Bone marrow aspirate smear.
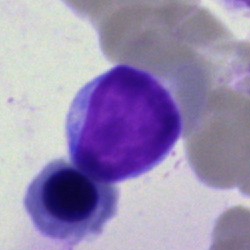

Cell type — lymphocyte.